Pappenheim-stained. Bone marrow smear. Single-cell crop — 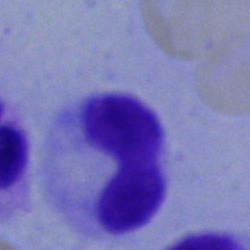
Band-form neutrophil.